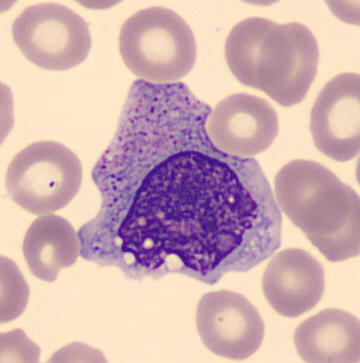
Cell — monocyte.

360 by 363 pixels; peripheral blood film.